Bone marrow smear. 250 by 250 pixels:
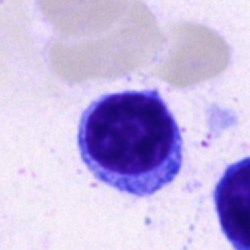
This is a lymphocyte.